Bone marrow smear; brightfield microscopy, 40× oil immersion
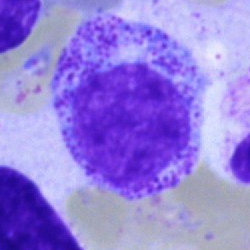Specimen: bone marrow aspirate smear.
Cell type: myelocyte.
Lineage: myeloid.